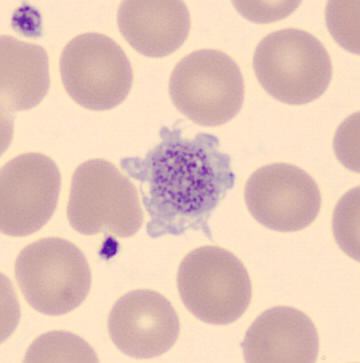{"cell_type": "platelet"}